Bone marrow aspirate smear: 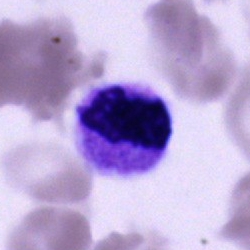 {"cell_type": "unidentifiable cell"}